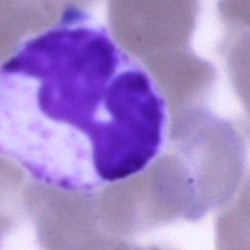Q: What cell is this?
A: Polymorphonuclear neutrophil.